Cell of interest centered in the field · bone marrow smear.
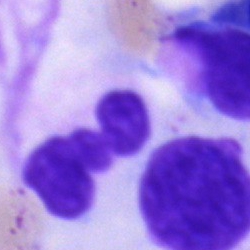Cell at the center identified as a segmented neutrophil.